Bone marrow aspirate smear.
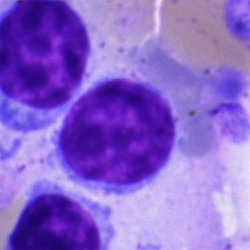Morphology consistent with a lymphocyte.